Pappenheim-stained · bone marrow smear:
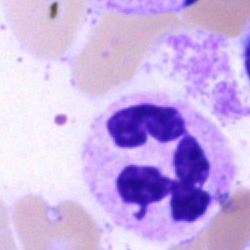

{"cell_type": "neutrophil (segmented)"}